May-Grünwald-Giemsa stain; bone marrow aspirate smear.
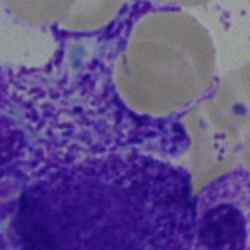
Myelocyte.